Bone marrow smear
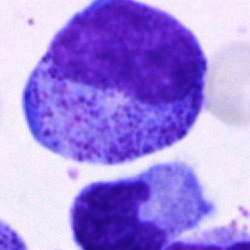 Q: What is shown here?
A: This is a promyelocyte.